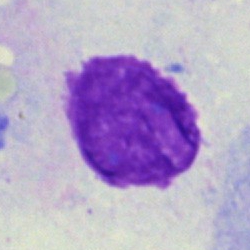 An artefact.